250×250 px · bone marrow smear — 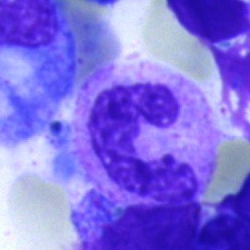

Cell at the center identified as a polymorphonuclear neutrophil.